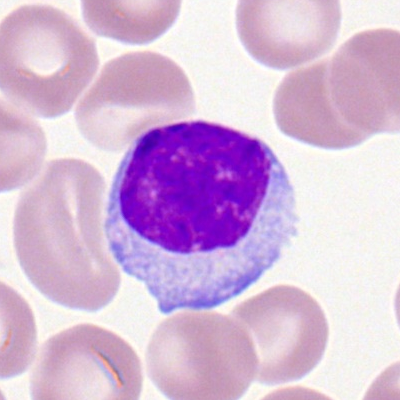Specimen: peripheral blood smear.
Cell: lymphocyte.